Bone marrow aspirate smear · field centered on one cell.
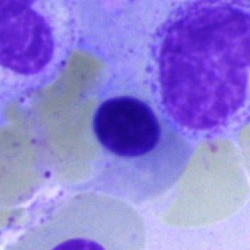Cell: normoblast.